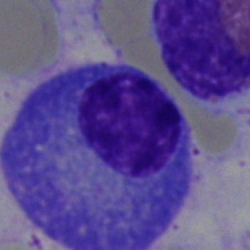
Cell type — plasmacyte.